Peripheral blood film. Brightfield, 100× oil-immersion objective.
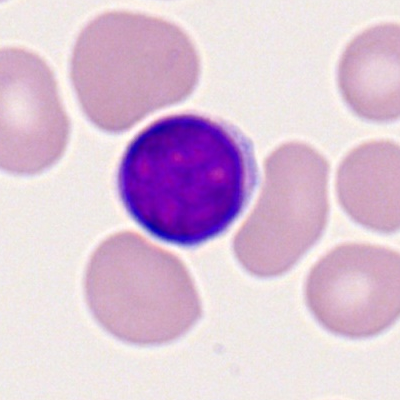The cell shown is a myeloid blast.